Peripheral blood film
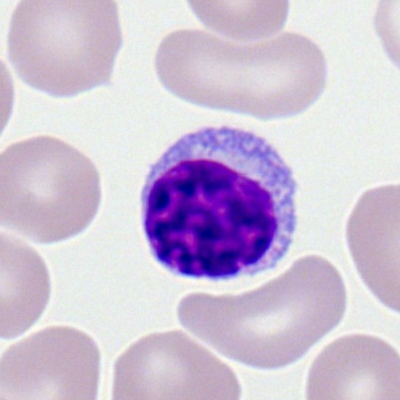 Classification = typical lymphocyte.